Single-cell crop; brightfield microscopy, 40× oil immersion; bone marrow aspirate smear:
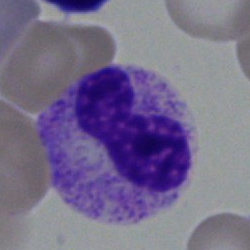

A neutrophil (segmented).